Peripheral blood smear:
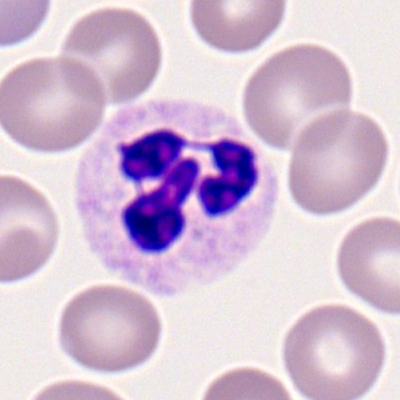 Morphology consistent with a polymorphonuclear neutrophil.